Bone marrow aspirate smear: 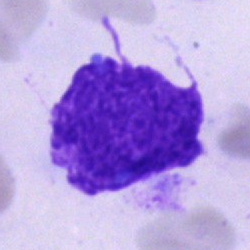 Impression — artifact.